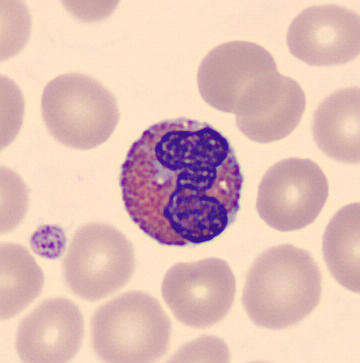The classification is eosinophil.